Bone marrow aspirate smear.
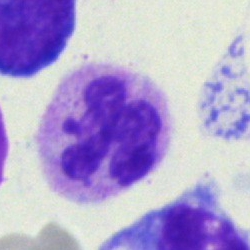
This is a neutrophil (segmented).